Bone marrow aspirate smear
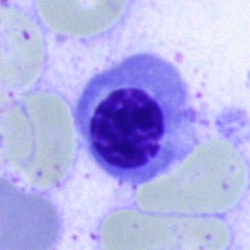
A nucleated red blood cell.